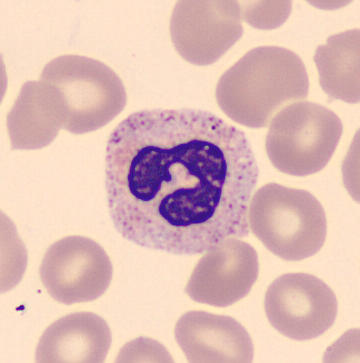 MGG stain · single-cell crop · peripheral blood film. Impression → segmented neutrophil.